Bone marrow aspirate smear.
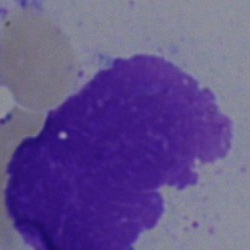

The cell shown is an artefact.